Bone marrow aspirate smear: 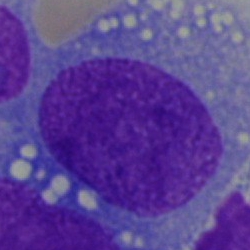

Morphology consistent with a blast cell.